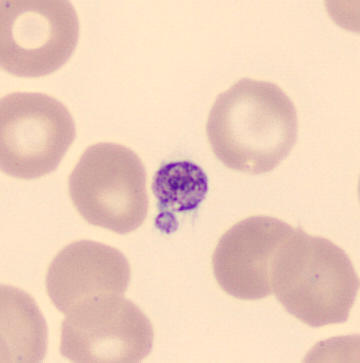

Morphological class: thrombocyte.

Peripheral blood smear.